Bone marrow smear: 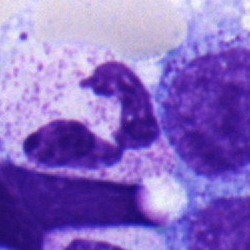
Cell type — polymorphonuclear neutrophil.